Brightfield microscopy, 40× oil immersion. Bone marrow aspirate smear
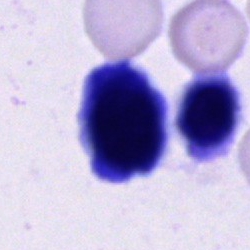

The morphological class is unidentifiable cell.